Bone marrow smear:
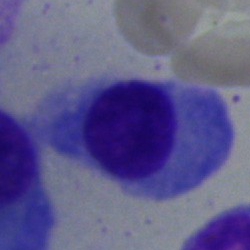Plasma cell.